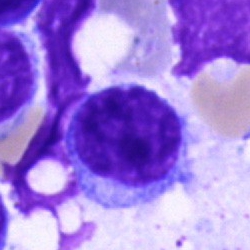
The cell shown is a lymphocyte.